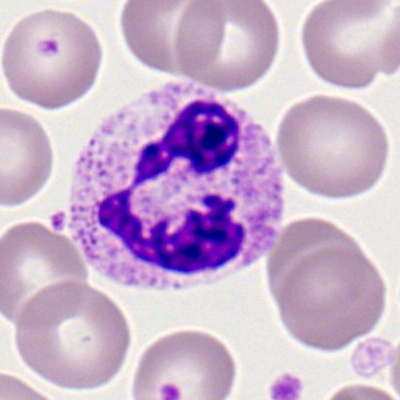
Q: What type of cell is this?
A: A polymorphonuclear neutrophil.